Bone marrow aspirate smear.
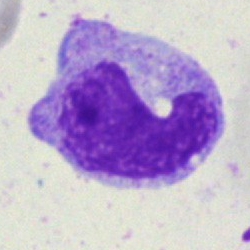
Showing a monocyte.